Bone marrow smear.
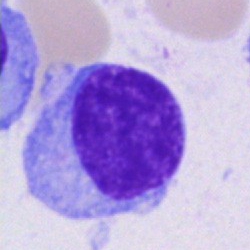

Cell — plasmacyte.